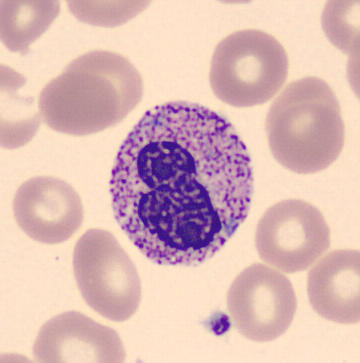Peripheral blood film.

Morphology consistent with a metamyelocyte.